Single-cell crop. Peripheral blood smear:
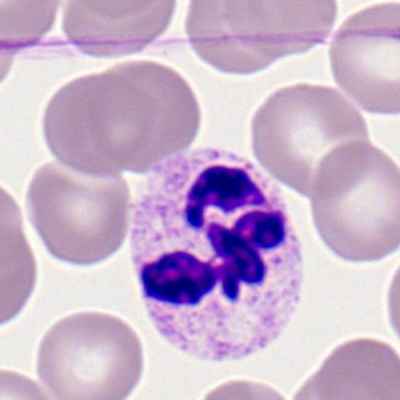Specimen: peripheral blood film.
Classification: segmented neutrophil.
Lineage: myeloid.